40× objective, oil immersion · bone marrow smear: 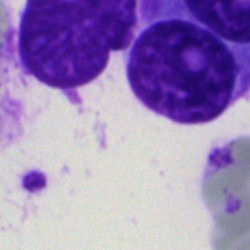 Q: What is shown here?
A: Artifact.